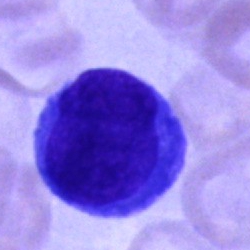

Specimen: bone marrow smear.
Cell: blast.